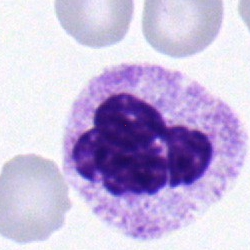 Specimen: bone marrow aspirate smear.
Cell: polymorphonuclear neutrophil.
Lineage: myeloid.